Bone marrow aspirate smear. 250×250 — 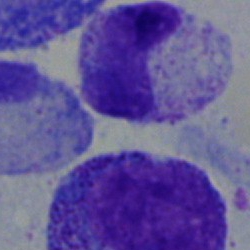Specimen: bone marrow smear.
Cell: metamyelocyte.
Lineage: myeloid.